Pappenheim-stained · brightfield microscopy, 40× oil immersion · bone marrow aspirate smear: 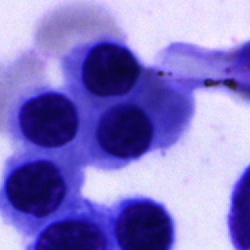 Q: Which cell type is shown here?
A: A nucleated red blood cell.